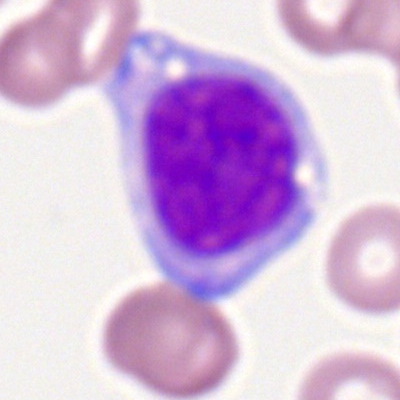
A monocyte.